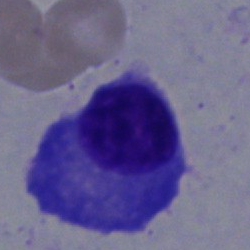 Cell: plasma cell.